Bone marrow aspirate smear — 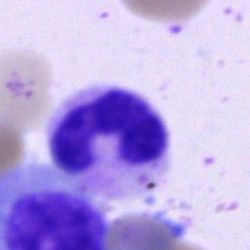

Cell at the center identified as a neutrophil (segmented).